Bone marrow aspirate smear.
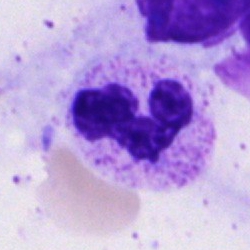

A neutrophil (segmented).